Peripheral blood smear
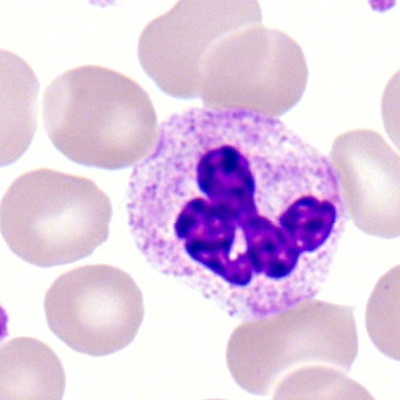

Q: What cell is this?
A: It is a polymorphonuclear neutrophil.